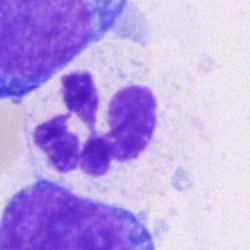
The morphological class is neutrophil (segmented).